Bone marrow smear.
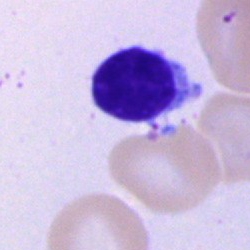The classification is lymphocyte.